Bone marrow smear; 40× oil immersion
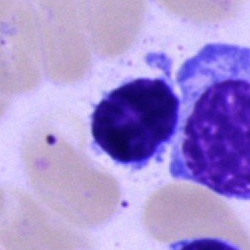

Classification = lymphocyte.